Bone marrow aspirate smear. Cell of interest centered in the field. MGG-stained: 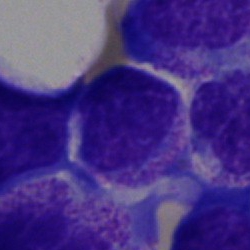

Q: Which cell type is shown here?
A: It is a blast.